Bone marrow smear
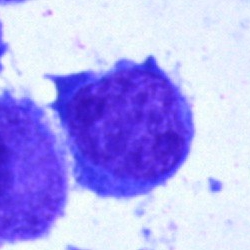This is a blast.